Romanowsky-stained. Peripheral blood film: 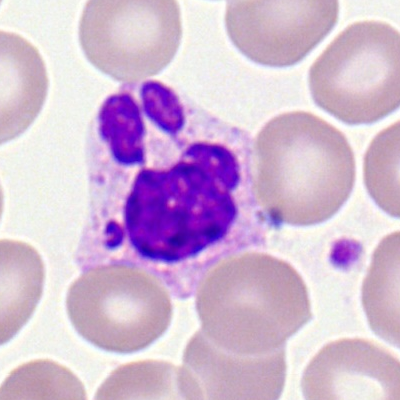
The cell shown is a basophil.